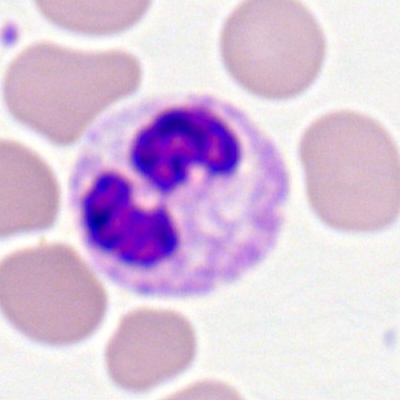Specimen: peripheral blood smear.
Morphological class: neutrophil (segmented).